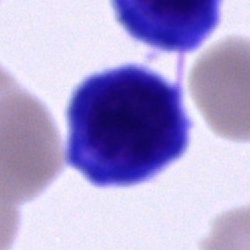Morphological class = unidentifiable cell.